Field centered on one cell; bone marrow aspirate smear — 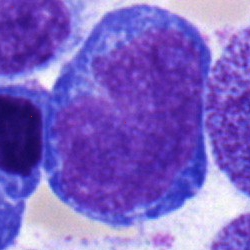

The cell is proerythroblast.